Bone marrow aspirate smear · 250×250 · May-Grünwald-Giemsa stain: 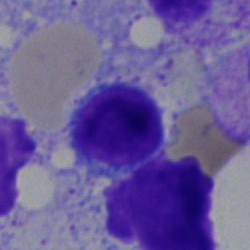

The classification is lymphocyte.